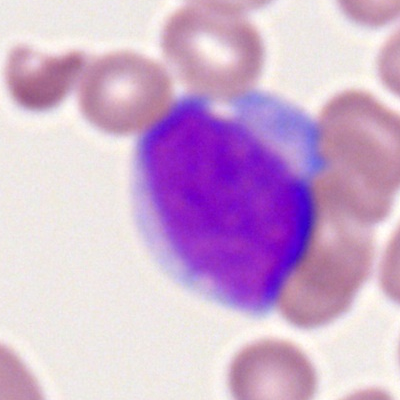 Morphology → myeloid blast.